Bone marrow aspirate smear: 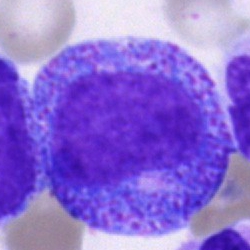

Specimen: bone marrow smear.
Cell: promyelocyte.